Bone marrow smear — 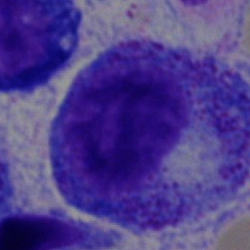 The cell shown is a promyelocyte.